Peripheral blood smear.
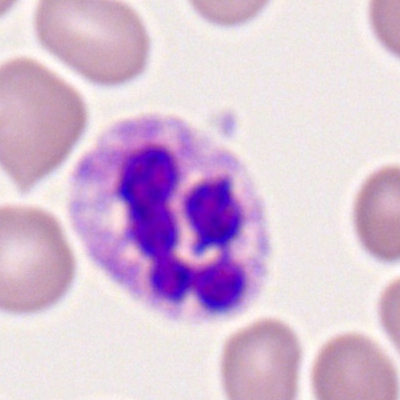

Neutrophil (segmented).